Bone marrow smear
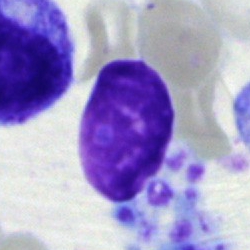

Specimen: bone marrow aspirate smear.
Morphological class: artefact.